Bone marrow aspirate smear
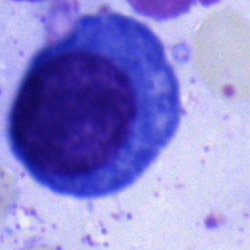 Specimen: bone marrow aspirate smear.
Classification: plasma cell.
Lineage: lymphoid.